360×363 px · peripheral blood smear — 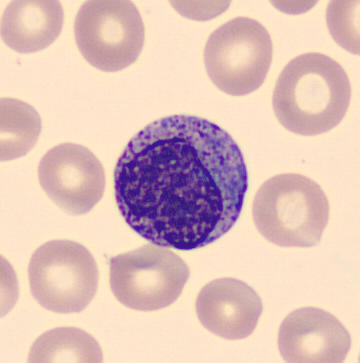
Cell: myelocyte.